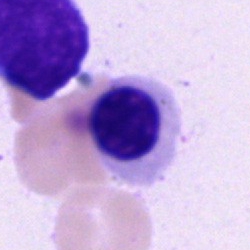Cell: nucleated red blood cell.